Bone marrow aspirate smear; 40× objective, oil immersion: 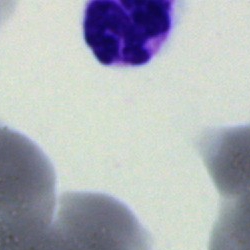Classification = unidentifiable cell.